Peripheral blood film: 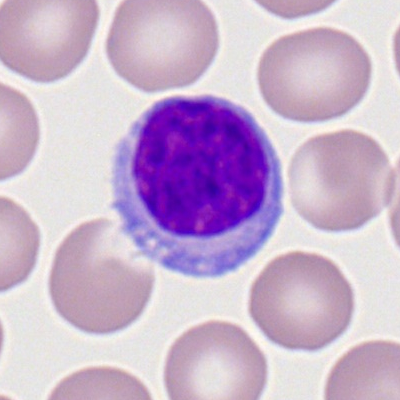This is a typical lymphocyte.